Bone marrow aspirate smear
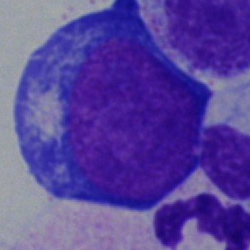
Specimen: bone marrow smear.
Morphological class: pronormoblast.